Brightfield, 40× oil-immersion objective; bone marrow aspirate smear — 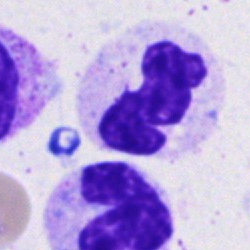 Q: What cell is this?
A: A segmented neutrophil.